Cropped around one cell; bone marrow smear.
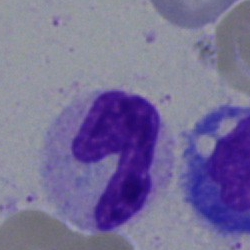Impression → segmented neutrophil.